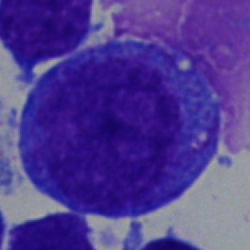Impression → promyelocyte.